Bone marrow aspirate smear — 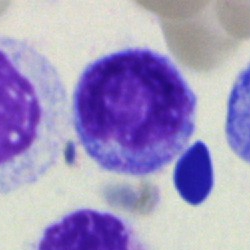 This is a blast cell.